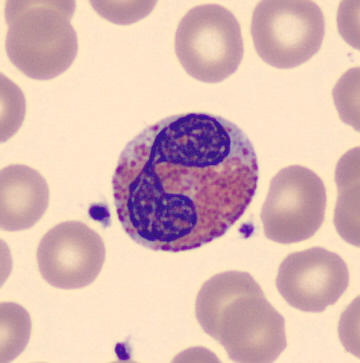 Q: Identify the cell.
A: An eosinophil.
Image: Single-cell crop · peripheral blood film.